Brightfield microscopy, 40× oil immersion; Pappenheim-stained; bone marrow aspirate smear:
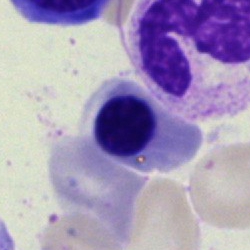

Showing a normoblast.